Brightfield microscopy, 40× oil immersion · bone marrow aspirate smear · 250 by 250 pixels
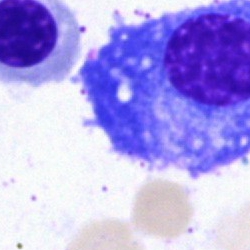Morphology consistent with a plasma cell.